Bone marrow smear — 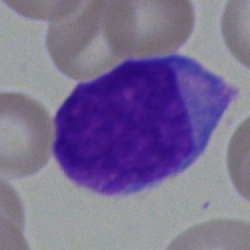Specimen: bone marrow aspirate smear.
Cell: blast.